Field centered on one cell; brightfield, 40× oil-immersion objective; bone marrow aspirate smear — 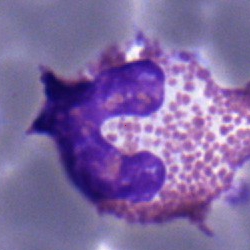Q: Identify the cell.
A: This is an eosinophil.